Bone marrow smear; field centered on one cell; brightfield microscopy, 40× oil immersion:
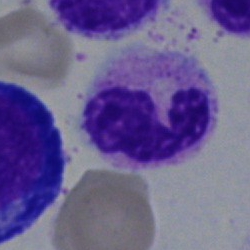Polymorphonuclear neutrophil.